May-Grünwald-Giemsa/Pappenheim stain. Bone marrow smear. Brightfield microscopy, 40× oil immersion — 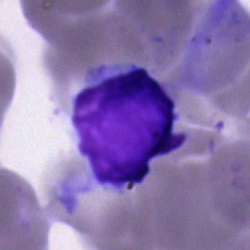

Cell type — lymphocyte.